Peripheral blood smear — 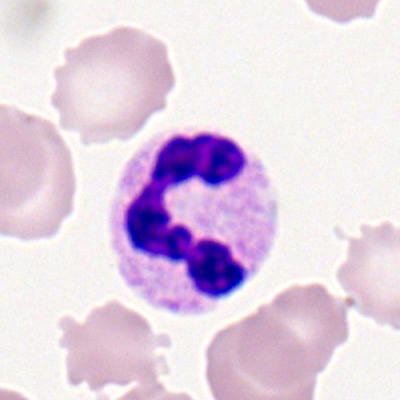

A segmented neutrophil.